Peripheral blood smear — 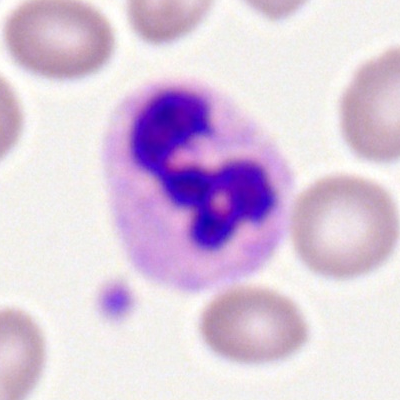

This is a polymorphonuclear neutrophil.